40× oil immersion · bone marrow aspirate smear · May-Grünwald-Giemsa stain:
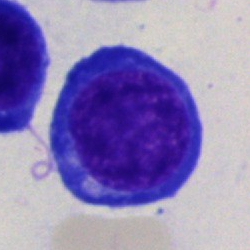

{"cell_type": "proerythroblast", "lineage": "erythroid"}